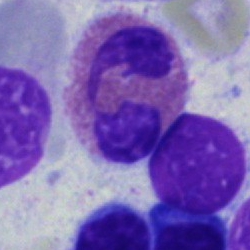 This is an eosinophil.